Bone marrow smear; brightfield, 40× oil-immersion objective — 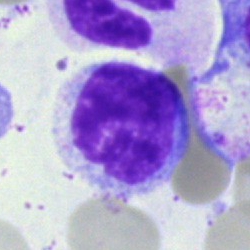
A lymphocyte.